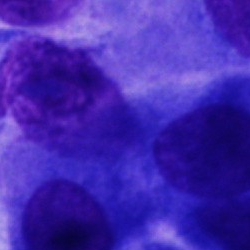

The cell is other cell.